Bone marrow smear.
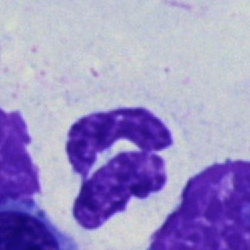The cell shown is a neutrophil (segmented).